Field centered on one cell; bone marrow smear: 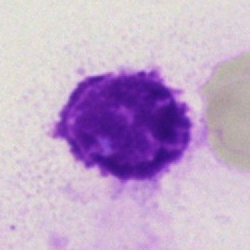

Morphology — artefact.